Bone marrow smear.
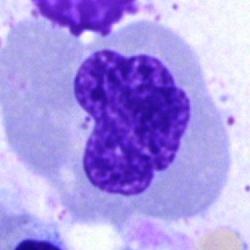
Q: What type of cell is this?
A: A nucleated red cell.